Bone marrow aspirate smear
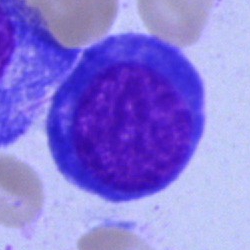 Cell = nucleated red blood cell.